Bone marrow smear.
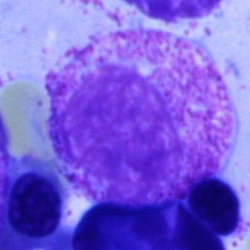

Morphology consistent with a myelocyte.